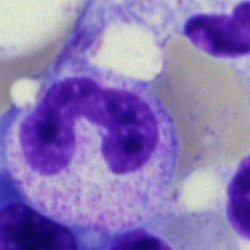 Morphology consistent with a band neutrophil.